Bone marrow aspirate smear · MGG-stained · 250×250 px — 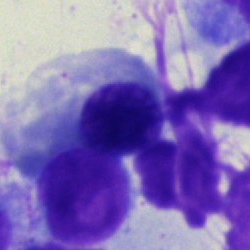 Q: What is shown here?
A: Nucleated red cell.